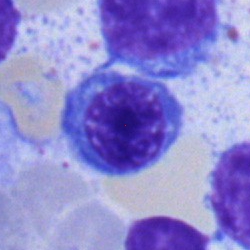

Bone marrow smear showing a nucleated red cell.